Pappenheim-stained; bone marrow smear; 40× objective, oil immersion:
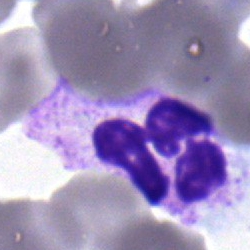Morphology — segmented neutrophil.